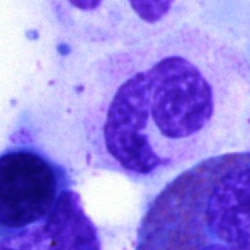
Q: What cell is this?
A: This is a neutrophil (segmented).